Bone marrow aspirate smear; 250×250 px; 40× objective, oil immersion:
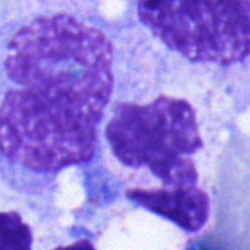
Q: Identify the cell.
A: Segmented neutrophil.